Cropped around one cell. 40× objective, oil immersion. Bone marrow smear.
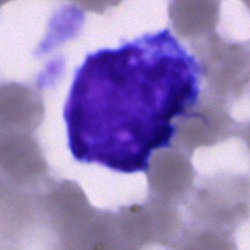

Morphology — blast.